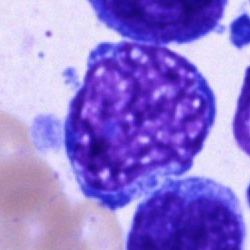
Impression — blast.